Bone marrow smear.
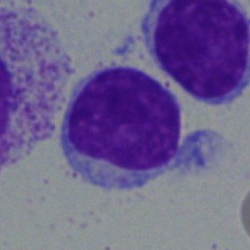 Classification = lymphocyte.